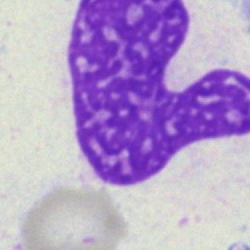 Q: What is shown here?
A: An artifact.